Bone marrow smear
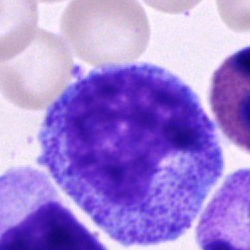The cell type is promyelocyte.